Peripheral blood film
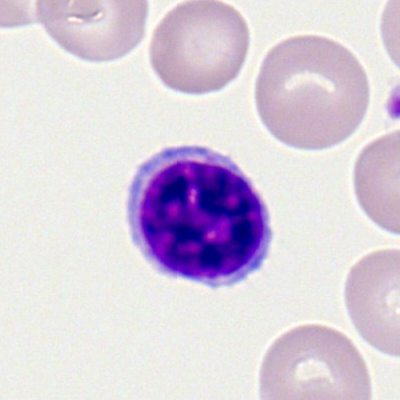This is a typical lymphocyte.